Bone marrow aspirate smear
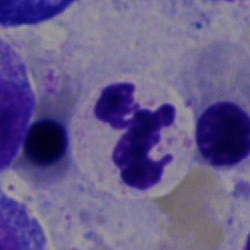

Morphological class — polymorphonuclear neutrophil.